Field centered on one cell. Bone marrow aspirate smear: 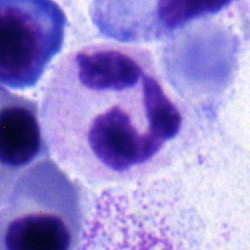 This is a segmented neutrophil.